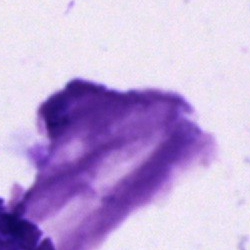
Specimen: bone marrow aspirate smear.
Morphological class: artefact.